Bone marrow smear.
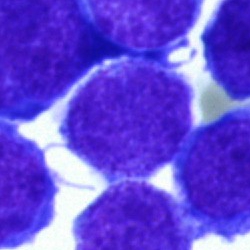

Cell — blast cell.